Bone marrow aspirate smear. Pappenheim-stained:
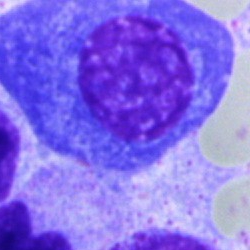

Morphology consistent with a plasmacyte.